Bone marrow smear
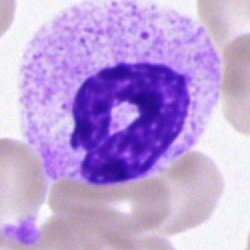 The morphological class is segmented neutrophil.